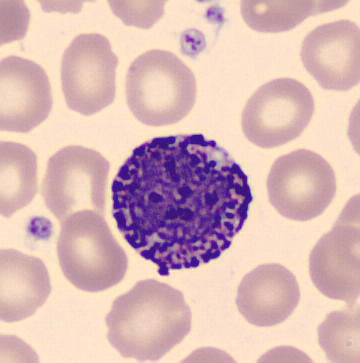

Impression → basophilic granulocyte. Peripheral blood smear.